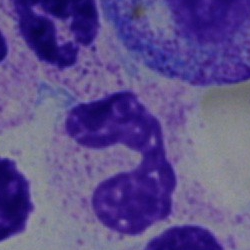Cell type = segmented neutrophil.